Image size 400×400 · peripheral blood smear:
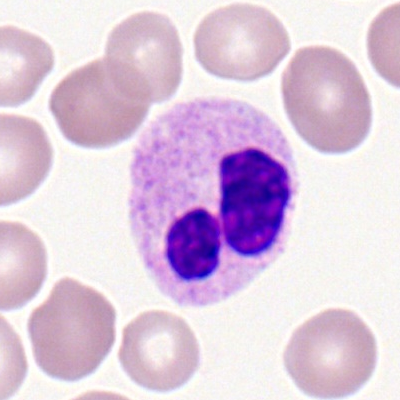

Cell = polymorphonuclear neutrophil.